Bone marrow smear:
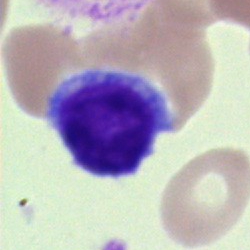

The classification is lymphocyte.